Bone marrow aspirate smear. Single-cell crop — 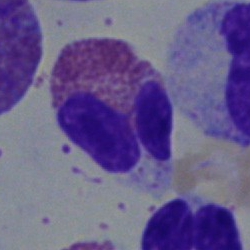
Eosinophilic granulocyte.